Bone marrow smear.
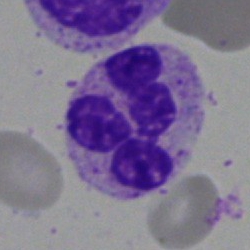
Specimen: bone marrow aspirate smear.
Morphological class: segmented neutrophil.